Bone marrow smear — 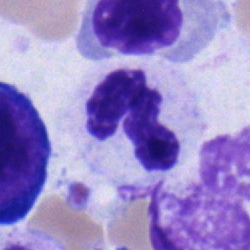

Showing a neutrophil (segmented).